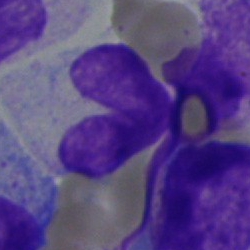 Morphological class = monocyte.